Bone marrow smear.
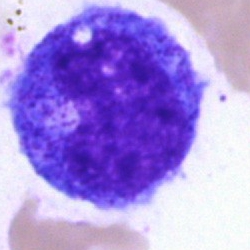
Morphology → promyelocyte.